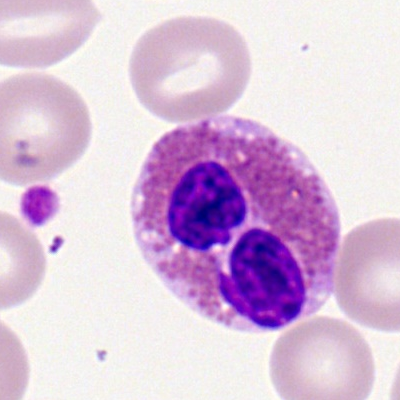

Classification — eosinophil.